Bone marrow smear: 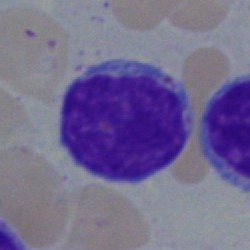 {"cell_type": "lymphocyte", "lineage": "lymphoid"}